Bone marrow aspirate smear — 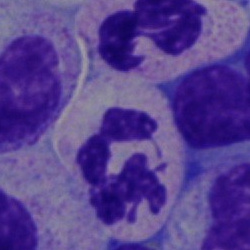
Cell at the center identified as a polymorphonuclear neutrophil.